May-Grünwald-Giemsa stain. Bone marrow aspirate smear.
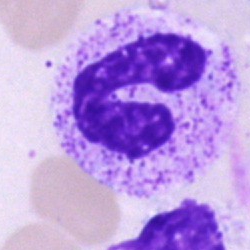
Q: Which cell type is shown here?
A: This is a neutrophil (band).